May-Grünwald-Giemsa/Pappenheim stain. Bone marrow aspirate smear.
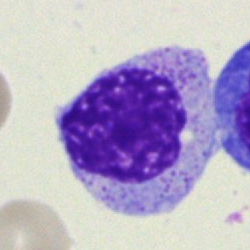
This is a myelocyte.